Peripheral blood film
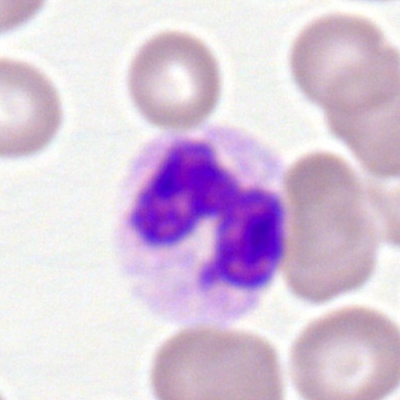

Impression → segmented neutrophil.